Field centered on one cell. Bone marrow aspirate smear:
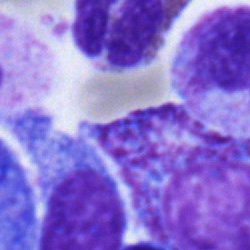
Q: What type of cell is this?
A: Eosinophil.